Brightfield microscopy, 40× oil immersion · bone marrow aspirate smear:
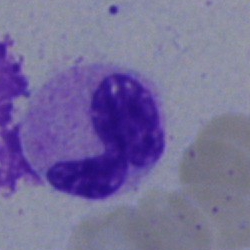Morphological class — neutrophil (segmented).